Bone marrow smear — 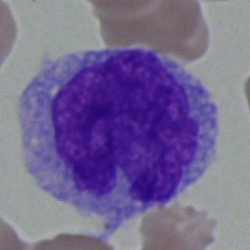
Q: What type of cell is this?
A: Monocyte.